MGG-stained · bone marrow smear · brightfield microscopy, 40× oil immersion
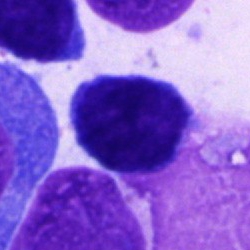

Classification — blast cell.